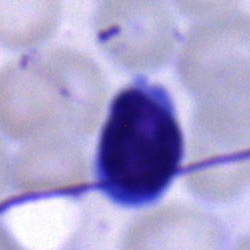 Morphology consistent with a lymphocyte.